Bone marrow smear: 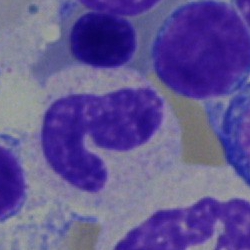

Q: What is shown here?
A: This is a band-form neutrophil.